Bone marrow smear — 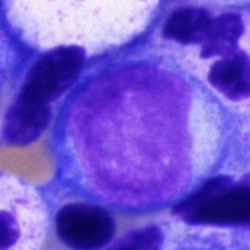 Specimen: bone marrow aspirate smear.
Cell type: blast cell.